Peripheral blood film; Romanowsky-stained: 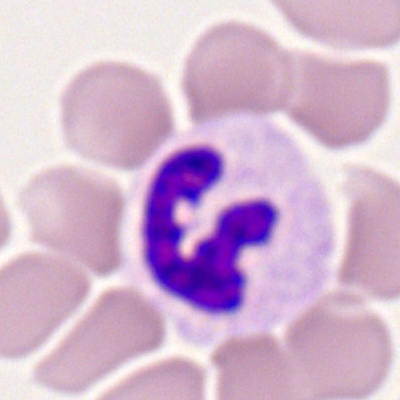 Impression → neutrophil (segmented).